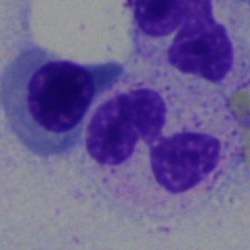
Impression → neutrophil (segmented).